Peripheral blood film
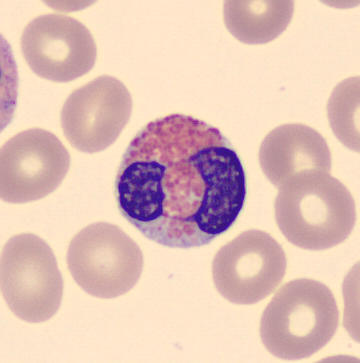 Classification — eosinophil.